Bone marrow smear.
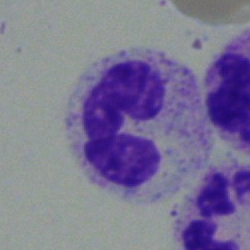Morphological class — polymorphonuclear neutrophil.